Bone marrow smear: 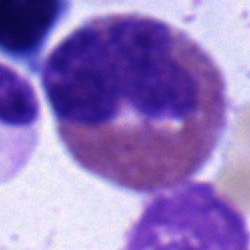

Q: Which cell type is shown here?
A: Eosinophil.